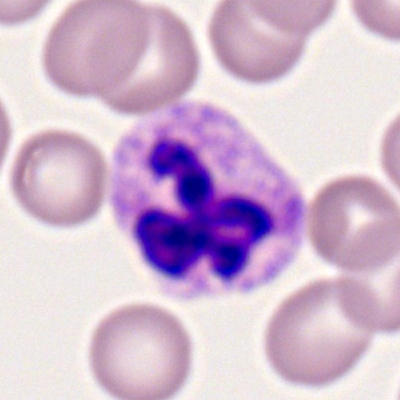
Specimen: peripheral blood smear.
Morphological class: segmented neutrophil.
Lineage: myeloid.